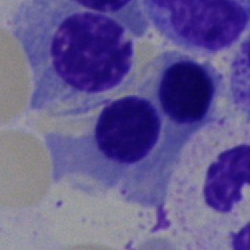
Q: What type of cell is this?
A: An erythroblast.